Bone marrow smear — 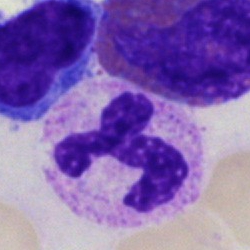
Impression → polymorphonuclear neutrophil.